250×250 · field centered on one cell · bone marrow smear:
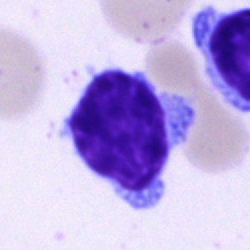
Morphology consistent with a lymphocyte.